Bone marrow smear; brightfield microscopy, 40× oil immersion
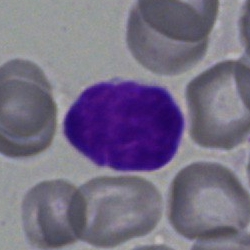Cell type: lymphocyte.